Bone marrow aspirate smear · 40× objective, oil immersion: 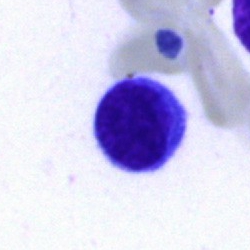
Classification: lymphocyte.